Brightfield, 40× oil-immersion objective. Bone marrow aspirate smear — 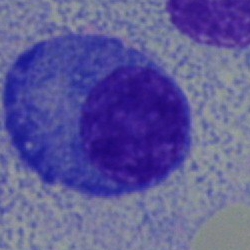 Q: Which cell type is shown here?
A: This is a plasma cell.